Peripheral blood smear
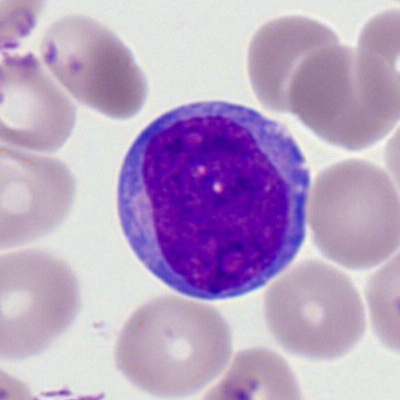Specimen: peripheral blood film.
Classification: myeloid blast.